250×250 px; bone marrow aspirate smear; cell of interest centered in the field — 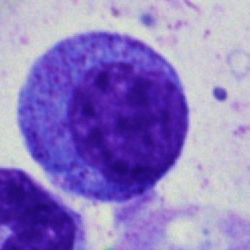

Cell type = progranulocyte.